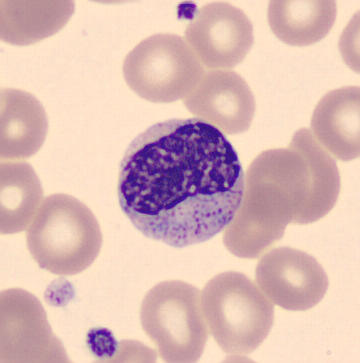
A metamyelocyte. Peripheral blood film.